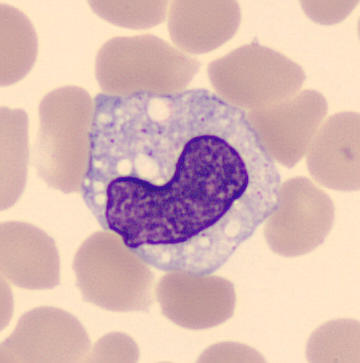Q: Which cell type is shown here?
A: It is a monocyte.

Peripheral blood smear.